Bone marrow aspirate smear; 250 by 250 pixels — 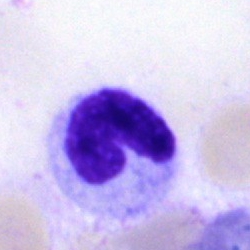 Morphology — stab cell.